Field centered on one cell. Bone marrow smear — 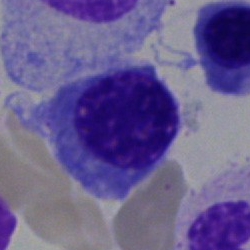 Cell: nucleated red cell.